Bone marrow aspirate smear — 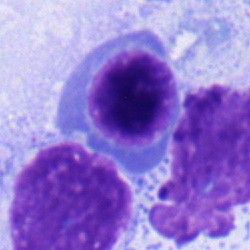
Classification — nucleated red cell.